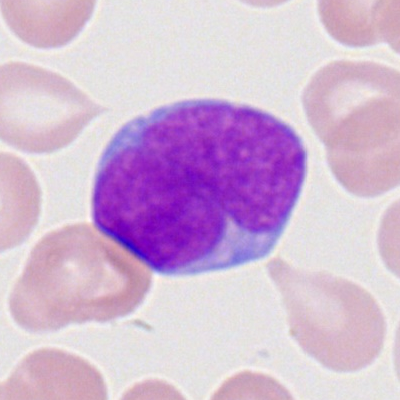 Cell at the center identified as a myeloblast.